250 by 250 pixels. Bone marrow aspirate smear: 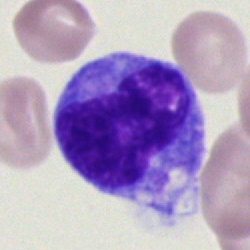 Q: What type of cell is this?
A: This is a monocyte.